Bone marrow smear; May-Grünwald-Giemsa stain:
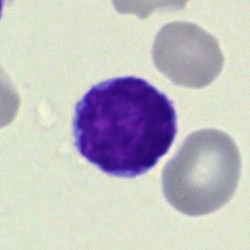
Q: What is the morphological classification of this cell?
A: Lymphocyte.